Bone marrow smear — 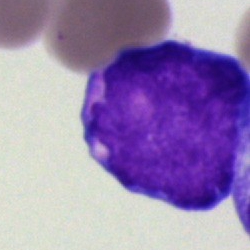Morphological class — blast.